Pappenheim-stained. Bone marrow aspirate smear.
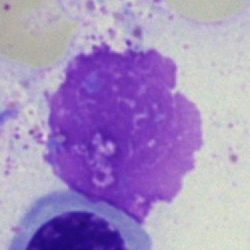 This is an artefact.